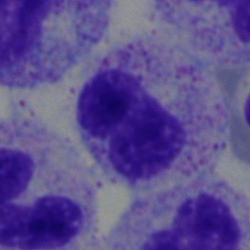

Q: Identify the cell.
A: It is a band neutrophil.